Bone marrow aspirate smear:
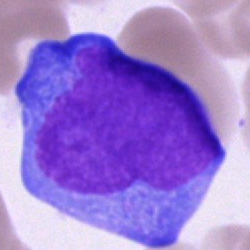 {"cell_type": "blast"}